May-Grünwald-Giemsa/Pappenheim stain. Bone marrow aspirate smear. 250 by 250 pixels.
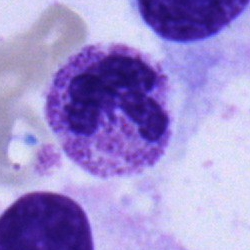
{"cell_type": "neutrophil (segmented)", "lineage": "myeloid"}